250×250 px. Bone marrow aspirate smear.
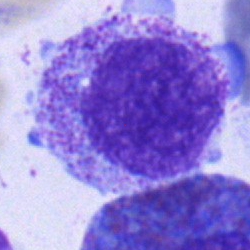

This is a myelocyte.